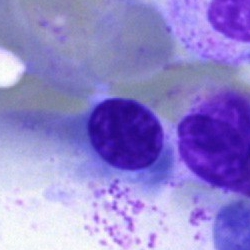

Cell: nucleated red blood cell.